250 by 250 pixels · bone marrow smear.
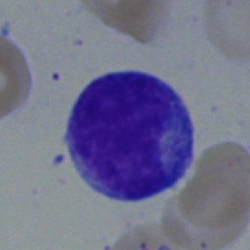Q: Which cell type is shown here?
A: It is a blast cell.